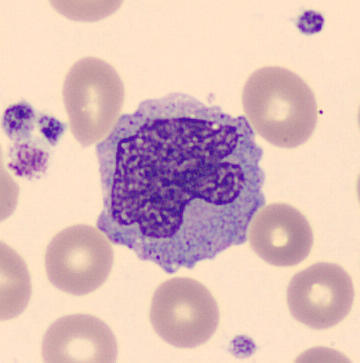 Impression — monocyte.